250×250. Bone marrow aspirate smear.
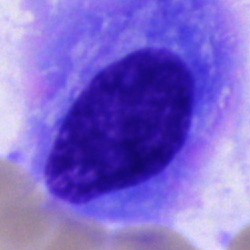

Impression → plasmacyte.